Bone marrow smear: 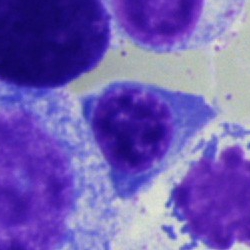Impression — normoblast.